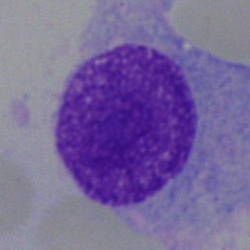

This is a plasma cell.